Peripheral blood film; Romanowsky-stained; 400×400 px: 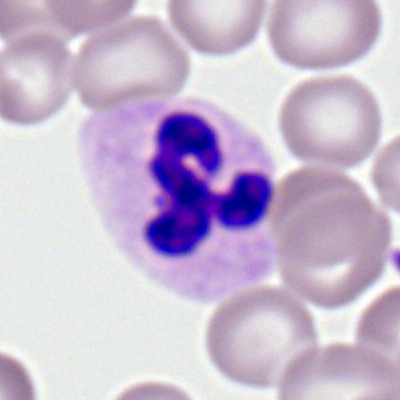
Q: What cell is this?
A: A segmented neutrophil.